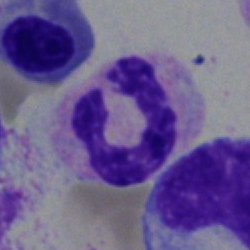 This is a polymorphonuclear neutrophil.